Bone marrow aspirate smear.
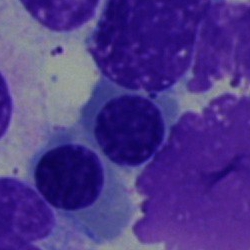Specimen: bone marrow aspirate smear.
Morphological class: nucleated red blood cell.
Lineage: erythroid.